250×250 px. Bone marrow smear:
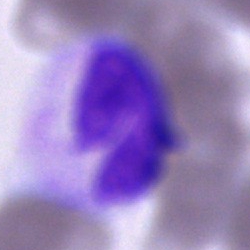
Q: Identify the cell.
A: An unidentifiable cell.